Bone marrow smear: 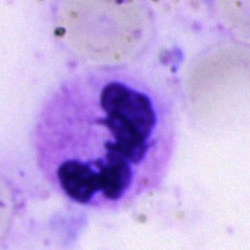
Classification = neutrophil (segmented).